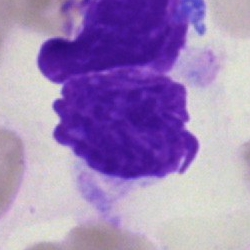

Cell at the center identified as an artifact.